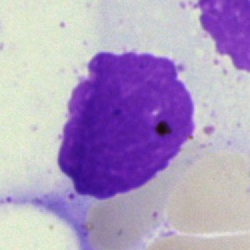Single-cell crop from a bone marrow smear: artifact.